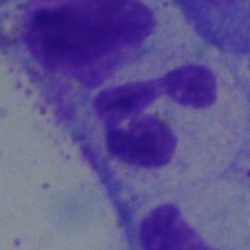

Classification: segmented neutrophil.